Bone marrow aspirate smear — 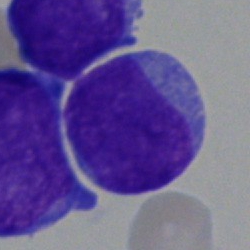 Q: Identify the cell.
A: A blast.